40× oil immersion; bone marrow aspirate smear; field centered on one cell.
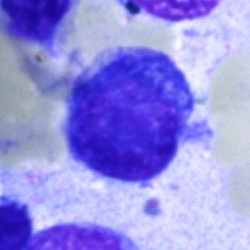
Cell = artefact.